250×250 px; bone marrow smear — 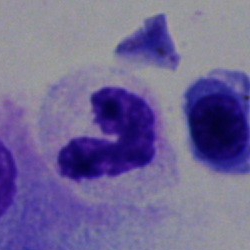 Cell — neutrophil (segmented).